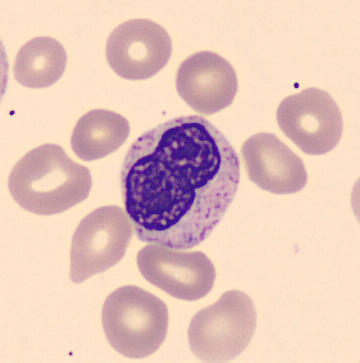

Q: What is shown here?
A: It is a metamyelocyte.
Cropped around one cell. Peripheral blood smear. CellaVision DM96.